Single-cell crop; Pappenheim-stained; bone marrow smear: 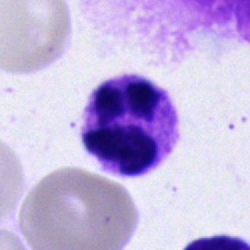

Q: What cell is this?
A: A polymorphonuclear neutrophil.